Bone marrow aspirate smear:
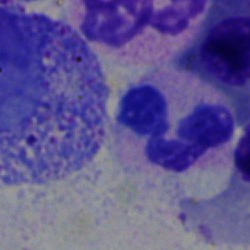

Specimen: bone marrow smear.
Morphological class: neutrophil (segmented).
Lineage: myeloid.